40× objective, oil immersion; bone marrow smear.
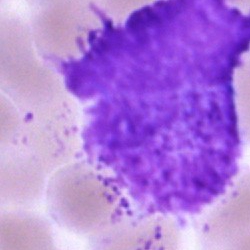
Cell: artefact.